Bone marrow smear
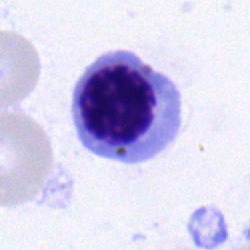 Cell — erythroblast.